Bone marrow smear: 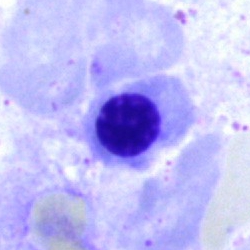Normoblast.